Brightfield microscopy, 40× oil immersion; bone marrow aspirate smear
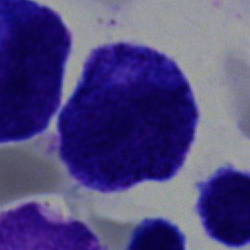

Showing a progranulocyte.